Bone marrow aspirate smear:
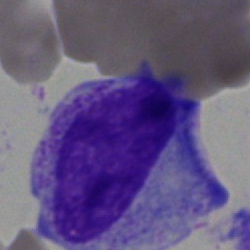
Showing a progranulocyte.